Bone marrow aspirate smear — 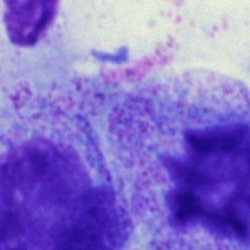

Q: What cell is this?
A: A progranulocyte.